Pappenheim-stained; bone marrow smear — 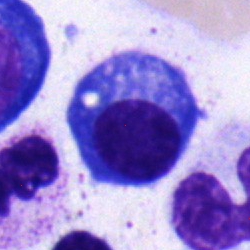

Morphology consistent with a plasma cell.